Bone marrow smear. May-Grünwald-Giemsa stain:
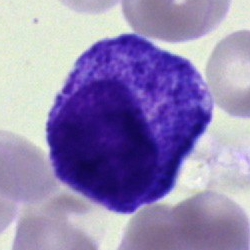

Q: What is shown here?
A: Progranulocyte.